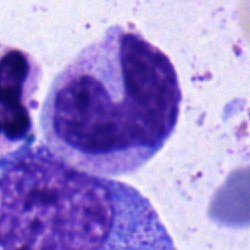
The cell shown is a neutrophil (band).